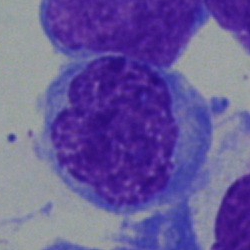
A monocyte.